Bone marrow aspirate smear · MGG-stained: 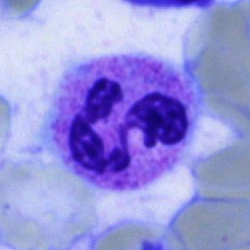

{"cell_type": "neutrophil (segmented)", "lineage": "myeloid"}